Bone marrow smear.
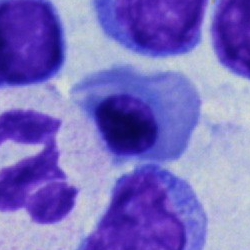Morphological class — erythroblast.